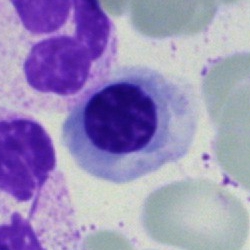

Q: Identify the cell.
A: An erythroblast.